250×250 px; bone marrow smear:
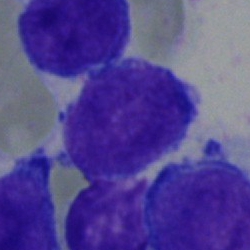
Q: Identify the cell.
A: It is a blast cell.